Single-cell crop · bone marrow smear.
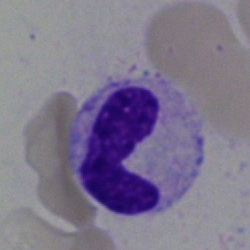

The cell type is polymorphonuclear neutrophil.